Bone marrow aspirate smear: 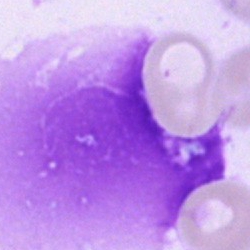Cell type — artifact.